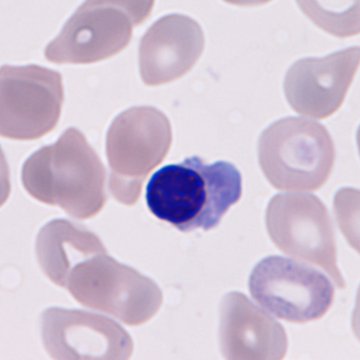
Preparation: Peripheral blood film.
Morphology consistent with an erythroblast.